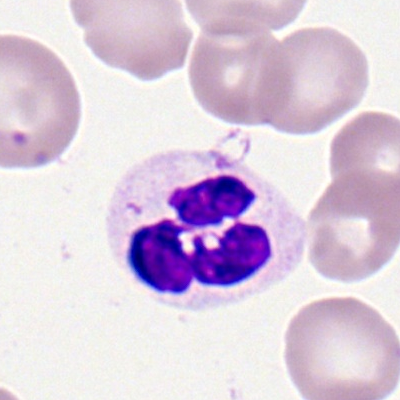
Peripheral blood smear showing a neutrophil (segmented).